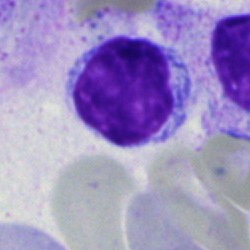 Impression → lymphocyte.